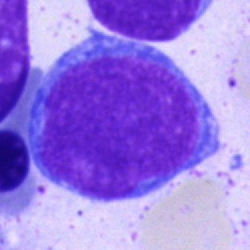

A blast.